Bone marrow smear.
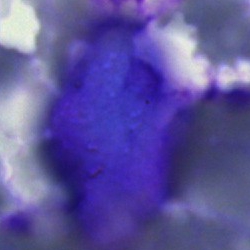
The cell is artifact.